May-Grünwald-Giemsa stain. Bone marrow aspirate smear — 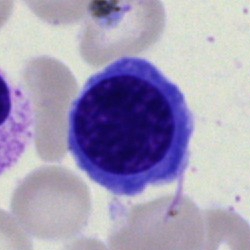

Cell type: erythroblast.